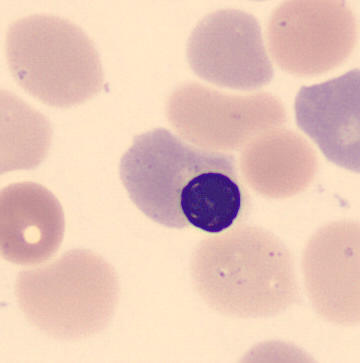 Q: What is the morphological classification of this cell?
A: A nucleated red cell.